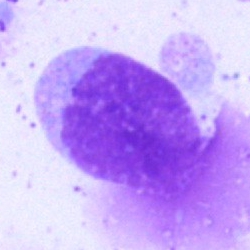

Classification: artefact.